Peripheral blood smear; 360×363 px:
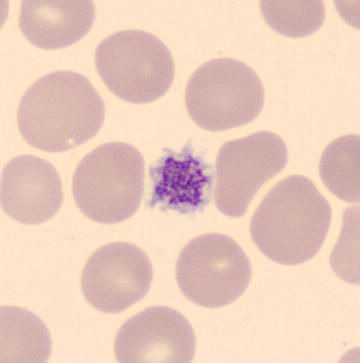Cell type: platelet.